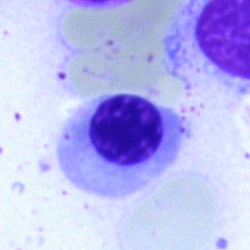

Erythroblast.